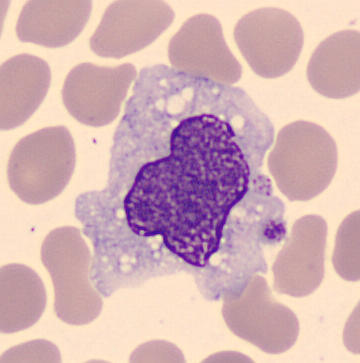 Image: 360 by 363 pixels. Specimen: peripheral blood smear.
Cell type: monocyte.
Lineage: myeloid.